Bone marrow aspirate smear:
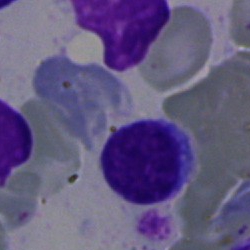
Specimen: bone marrow smear.
Cell: lymphocyte.